Bone marrow smear
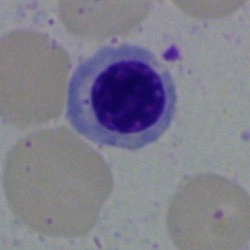 Classification: normoblast.